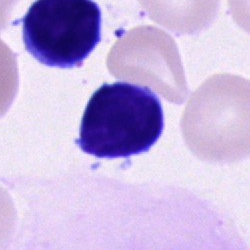Cell type: lymphocyte.